Bone marrow smear:
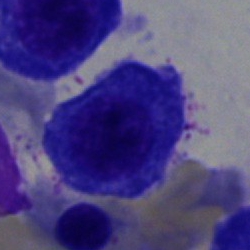 Specimen: bone marrow smear.
Cell type: plasma cell.
Lineage: lymphoid.